Bone marrow smear:
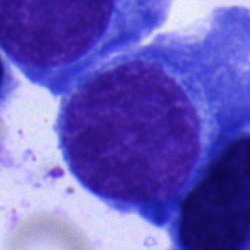 Morphology consistent with a plasmacyte.